Field centered on one cell · bone marrow smear: 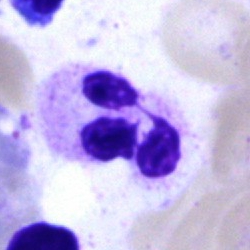
Showing a segmented neutrophil.